May-Grünwald-Giemsa/Pappenheim stain · bone marrow smear: 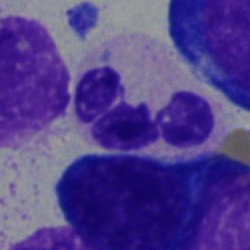
Showing a neutrophil (segmented).